Bone marrow smear
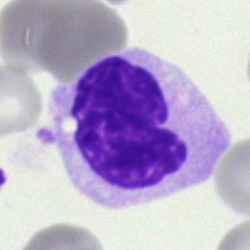

Impression → metamyelocyte.